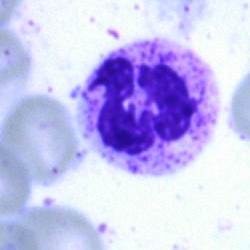

Cell type: segmented neutrophil.